Bone marrow aspirate smear — 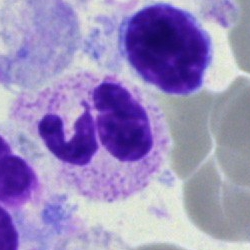
{"cell_type": "segmented neutrophil", "lineage": "myeloid"}